Bone marrow aspirate smear; 250 by 250 pixels — 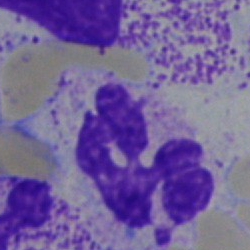 The morphological class is polymorphonuclear neutrophil.